100× oil immersion, 14.14 px/µm; peripheral blood film.
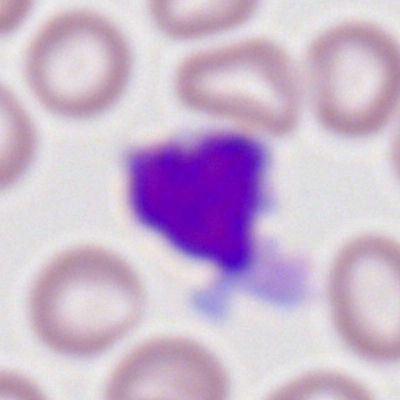
Lymphocyte.